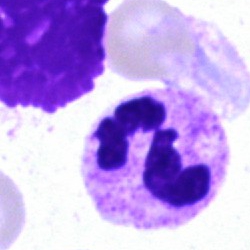The cell is neutrophil (segmented).